Bone marrow aspirate smear:
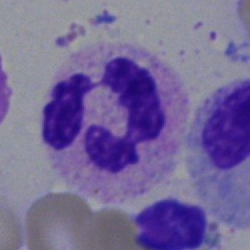
Cell at the center identified as a polymorphonuclear neutrophil.